250×250; bone marrow smear
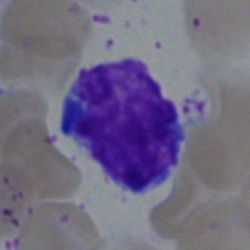
The cell type is artifact.